Bone marrow smear.
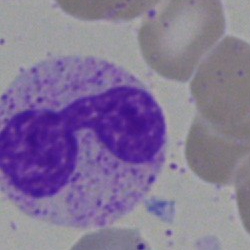
Q: Which cell type is shown here?
A: This is a polymorphonuclear neutrophil.